Pappenheim-stained · bone marrow smear: 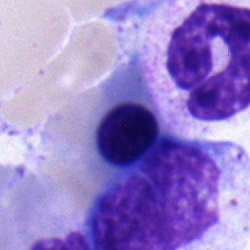The cell shown is an erythroblast.